40× oil immersion · bone marrow aspirate smear.
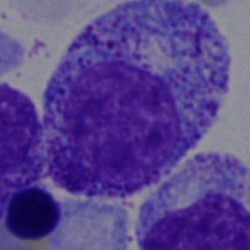
Showing a promyelocyte.